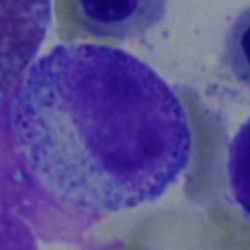

Cell: myelocyte.